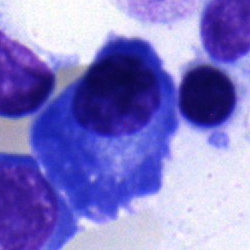
Cell type = plasma cell.